Brightfield, 40× oil-immersion objective; bone marrow smear; cropped around one cell: 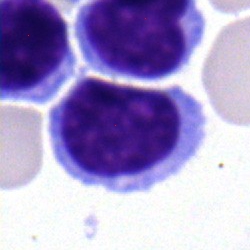
Cell = lymphocyte.